Bone marrow aspirate smear: 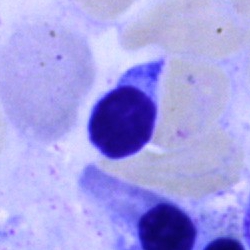
Q: What is the morphological classification of this cell?
A: This is a lymphocyte.